Bone marrow smear: 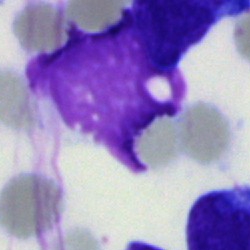 The morphological class is artifact.